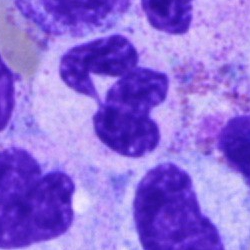Morphology — polymorphonuclear neutrophil.